MGG-stained. Single-cell crop. Bone marrow smear:
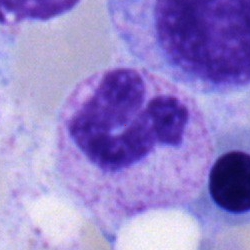 Cell at the center identified as a polymorphonuclear neutrophil.